Cropped around one cell. Bone marrow aspirate smear: 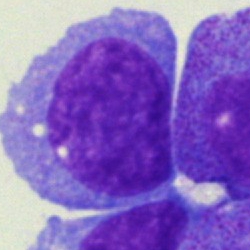 Cell at the center identified as a blast.